40× oil immersion; bone marrow smear:
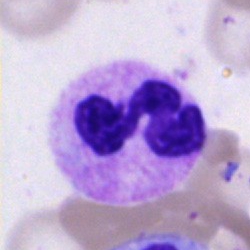This is a segmented neutrophil.